Bone marrow smear · field centered on one cell.
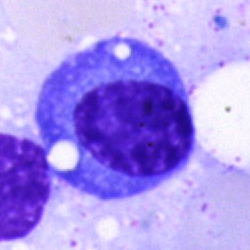
This is a plasmacyte.